Bone marrow aspirate smear. 40× oil immersion — 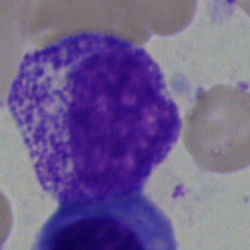Specimen: bone marrow smear.
Classification: myelocyte.
Lineage: myeloid.